Bone marrow aspirate smear. 250×250 px — 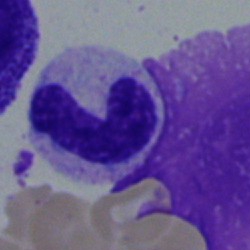Cell at the center identified as a band neutrophil.